Peripheral blood film.
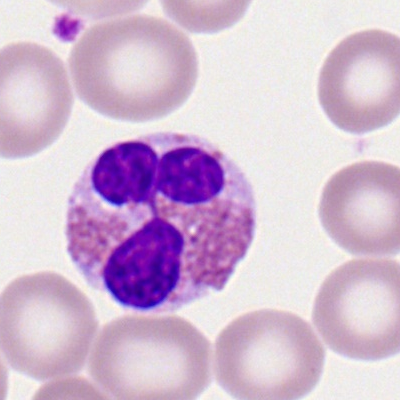

An eosinophilic granulocyte.